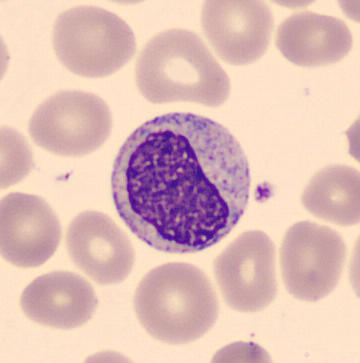

Cell = myelocyte. Preparation: Peripheral blood film; May-Grünwald-Giemsa-stained.